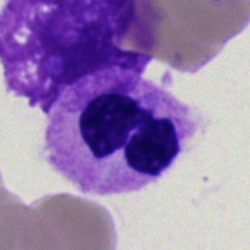
Bone marrow smear showing a neutrophil (segmented).